Bone marrow smear:
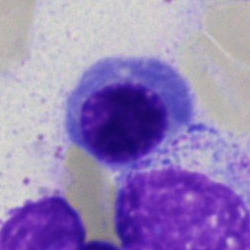

Classification — nucleated red cell.